Bone marrow aspirate smear.
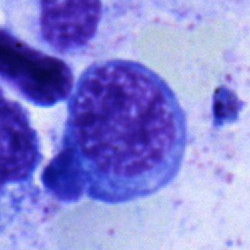

Normoblast.